Bone marrow smear.
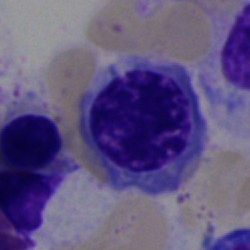
Specimen: bone marrow aspirate smear.
Cell type: normoblast.